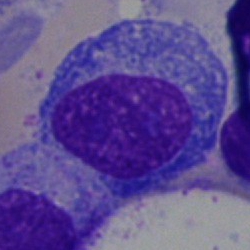
Showing a plasma cell.